Field centered on one cell; 250×250; bone marrow aspirate smear — 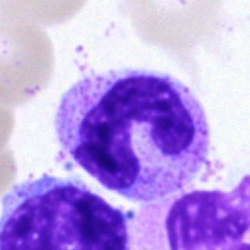

The cell shown is a neutrophil (band).